Bone marrow smear. 250 by 250 pixels:
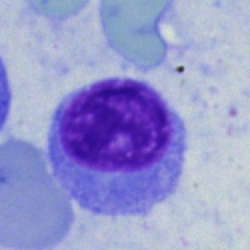
Cell type — lymphocyte.